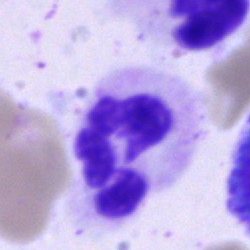
{"cell_type": "segmented neutrophil", "lineage": "myeloid"}